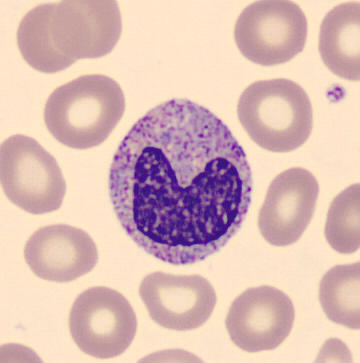

Morphology consistent with a metamyelocyte.